Bone marrow aspirate smear.
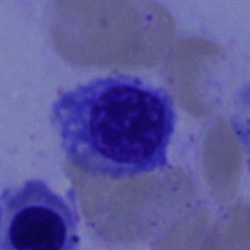

Nucleated red blood cell.